Bone marrow smear.
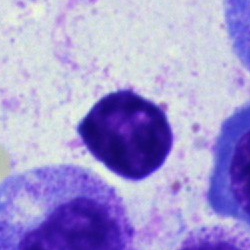
{"cell_type": "artifact"}